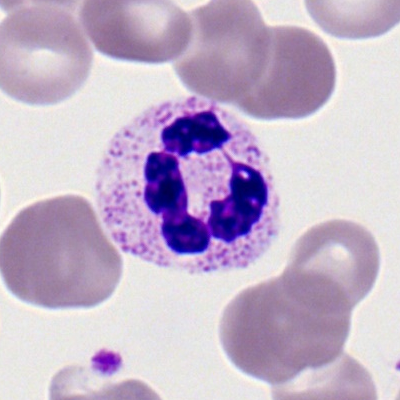

Specimen: peripheral blood film.
Cell type: segmented neutrophil.
Lineage: myeloid.